Bone marrow aspirate smear:
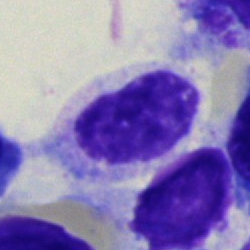

Myelocyte.